Bone marrow aspirate smear:
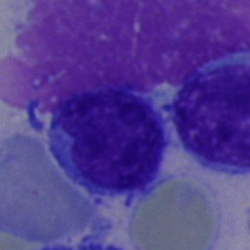 Cell: lymphocyte.